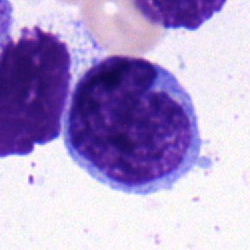
The cell type is blast cell.